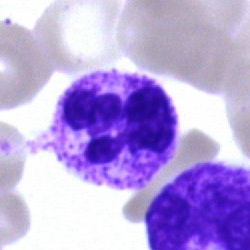Classification — segmented neutrophil.